Bone marrow smear:
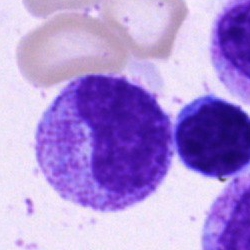Q: Identify the cell.
A: It is a metamyelocyte.